Bone marrow smear
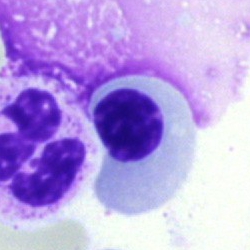
Q: What is shown here?
A: A promyelocyte.